Peripheral blood smear. Romanowsky-type stain. 400 by 400 pixels:
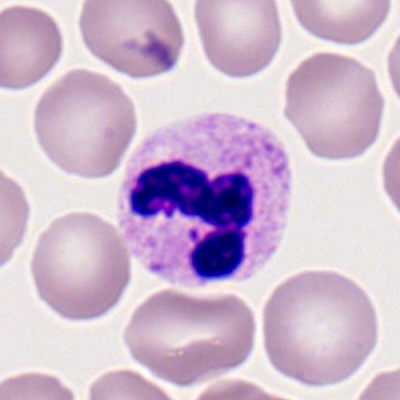{"cell_type": "polymorphonuclear neutrophil"}